Bone marrow smear
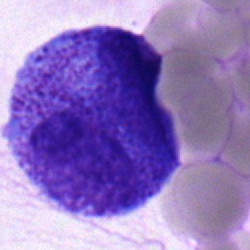
Q: What type of cell is this?
A: It is a blast cell.